Bone marrow aspirate smear — 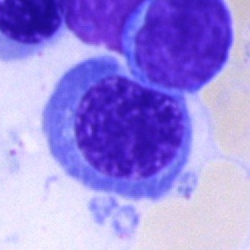
Q: What is shown here?
A: Nucleated red cell.